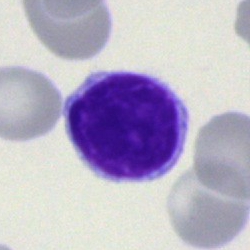

Classification = lymphocyte.